Bone marrow aspirate smear: 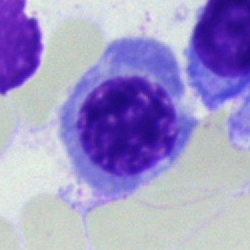

An erythroblast.